Bone marrow aspirate smear; brightfield microscopy, 40× oil immersion; field centered on one cell
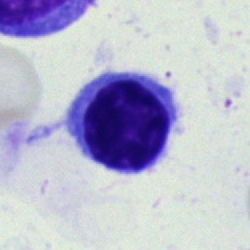

Morphological class — lymphocyte.